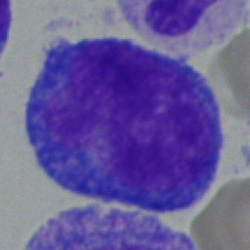

A blast.